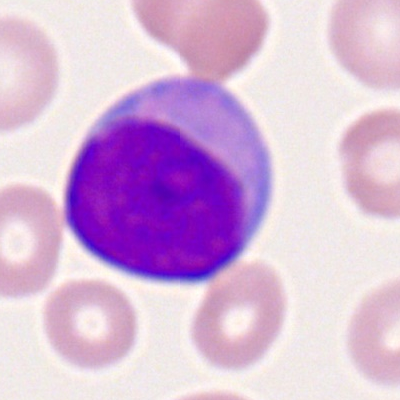 This is a myeloid blast.